Bone marrow aspirate smear — 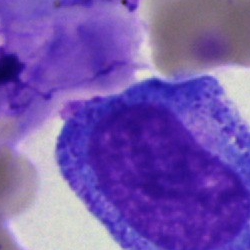

Showing a progranulocyte.